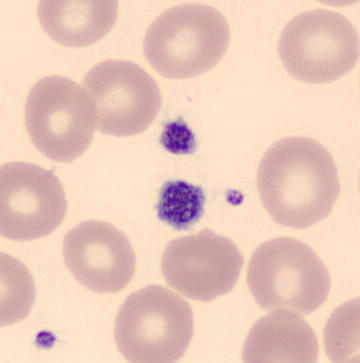

The cell type is platelet.